Bone marrow smear: 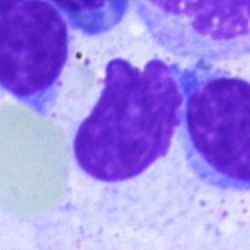
{"cell_type": "artefact"}